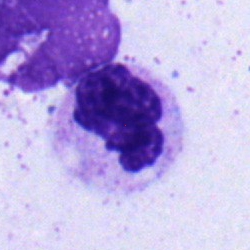
The cell is neutrophil (segmented).